Peripheral blood smear — 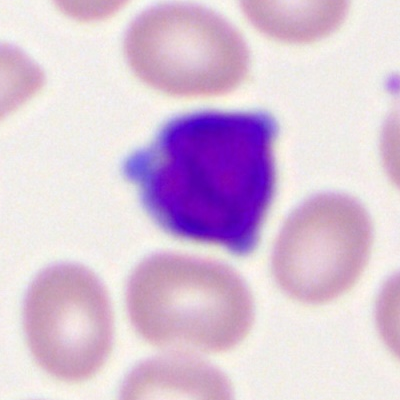Q: Which cell type is shown here?
A: A lymphocyte.